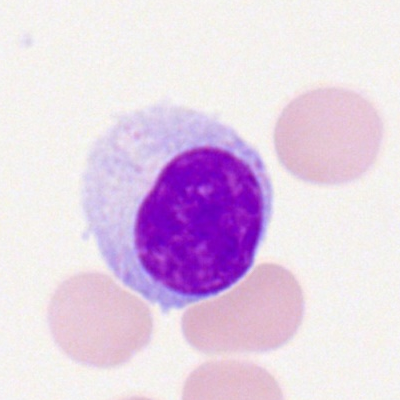Morphology consistent with a typical lymphocyte.